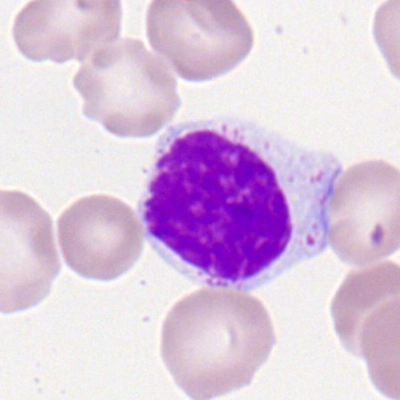
Morphology — lymphocyte.